Bone marrow aspirate smear:
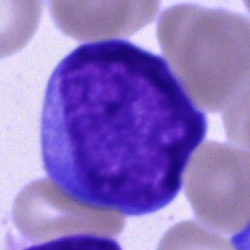
Specimen: bone marrow aspirate smear.
Classification: blast cell.